MGG-stained; bone marrow aspirate smear
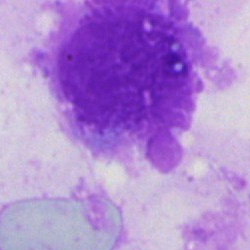Q: What is shown here?
A: An artifact.